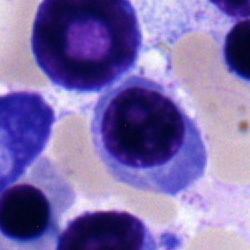 Impression — plasma cell.